Bone marrow smear:
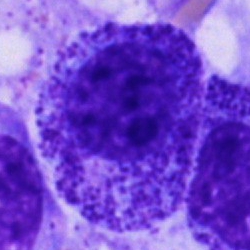Impression — promyelocyte.